Bone marrow aspirate smear; field centered on one cell; Pappenheim-stained — 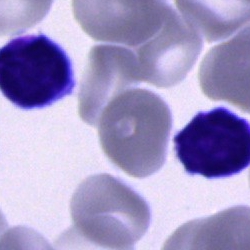Morphology → lymphocyte.